Bone marrow aspirate smear.
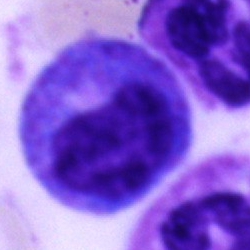

Impression — promyelocyte.